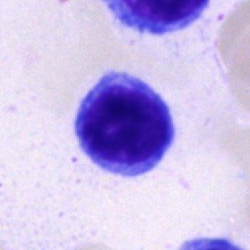 Q: Identify the cell.
A: It is a lymphocyte.